Bone marrow smear; Pappenheim-stained: 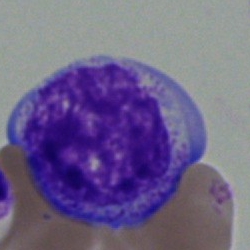

Cell at the center identified as a promyelocyte.